40× objective, oil immersion · bone marrow aspirate smear:
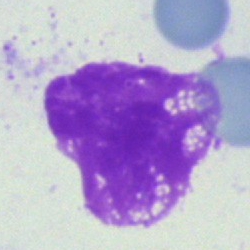 Cell at the center identified as an artefact.